Bone marrow aspirate smear — 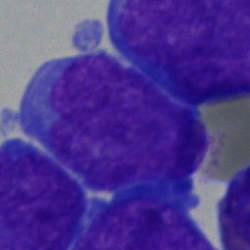Blast.